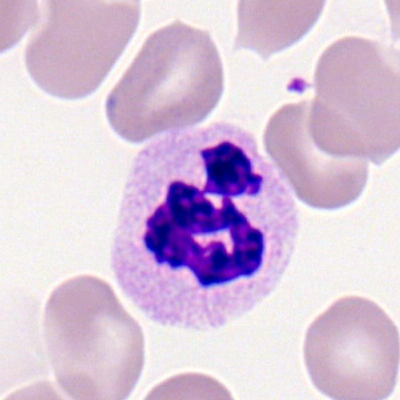
Single-cell crop from a peripheral blood smear: polymorphonuclear neutrophil.